Peripheral blood smear:
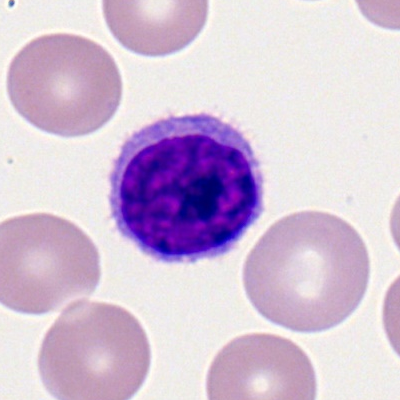
Typical lymphocyte.